Bone marrow aspirate smear
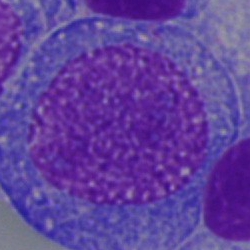
A blast.